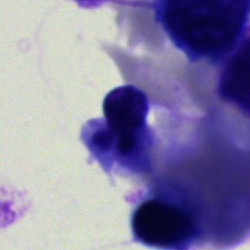

Q: What is shown here?
A: It is an artifact.